May-Grünwald-Giemsa stain; bone marrow aspirate smear:
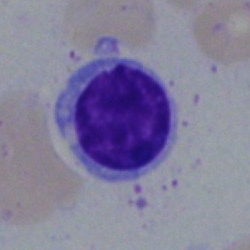

Q: Identify the cell.
A: A lymphocyte.